Single-cell crop. Bone marrow aspirate smear
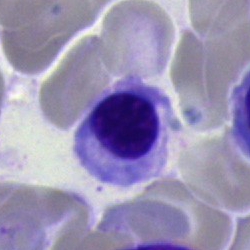

Cell type = nucleated red blood cell.